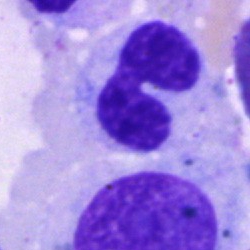The cell is neutrophil (segmented).